Bone marrow aspirate smear:
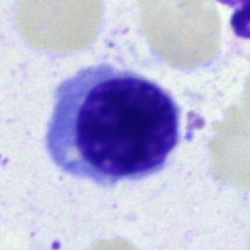
Cell — erythroblast.